Bone marrow aspirate smear
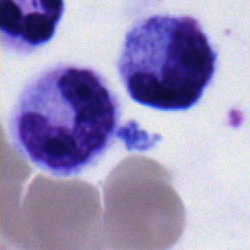{"cell_type": "stab cell", "lineage": "myeloid"}